May-Grünwald-Giemsa/Pappenheim stain · bone marrow smear · brightfield, 40× oil-immersion objective: 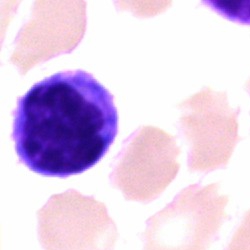

Classification = lymphocyte.